Bone marrow aspirate smear.
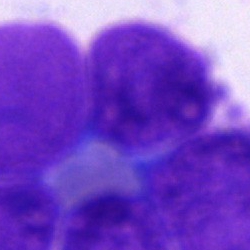The cell shown is an artefact.